Bone marrow aspirate smear · 250×250 px — 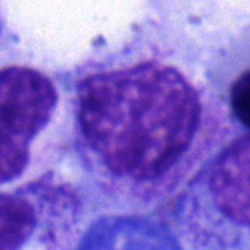Q: What type of cell is this?
A: Myelocyte.